Bone marrow smear. 40× objective, oil immersion — 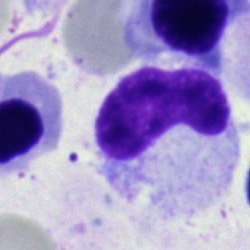

Morphology consistent with a band-form neutrophil.